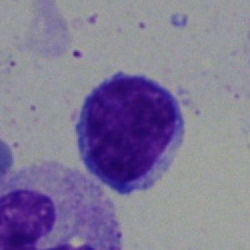Impression — lymphocyte.